Bone marrow smear — 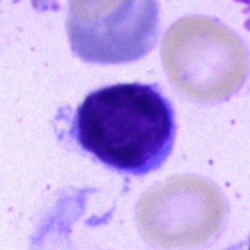
Q: Which cell type is shown here?
A: Lymphocyte.